Bone marrow smear. May-Grünwald-Giemsa stain:
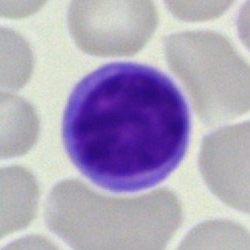Lymphocyte.